Bone marrow smear · single-cell crop: 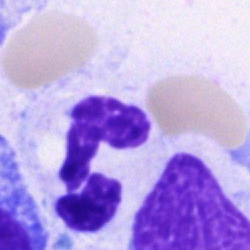Neutrophil (segmented).